MGG-stained · bone marrow smear · field centered on one cell — 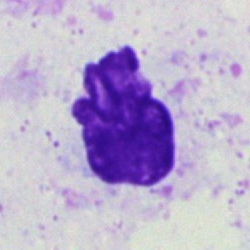

Cell at the center identified as an artifact.